Bone marrow aspirate smear.
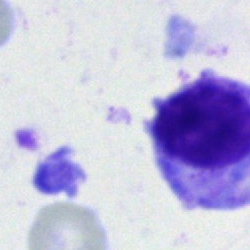Specimen: bone marrow aspirate smear.
Cell type: unidentifiable cell.